MGG-stained · 40× oil immersion · bone marrow smear: 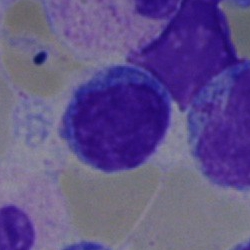
Specimen: bone marrow smear.
Classification: lymphocyte.